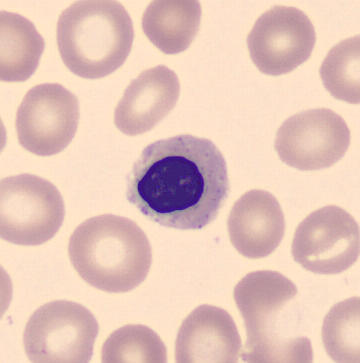 Impression — erythroblast.